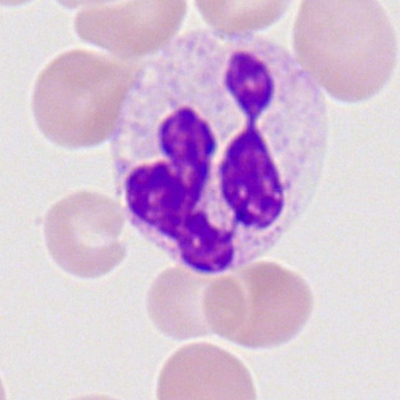 Showing a segmented neutrophil.